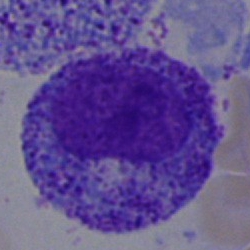

The cell type is promyelocyte.